Bone marrow smear
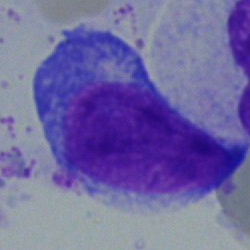A pronormoblast.